Single-cell crop · bone marrow aspirate smear · 40× objective, oil immersion.
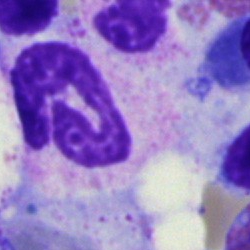
Q: What type of cell is this?
A: A polymorphonuclear neutrophil.